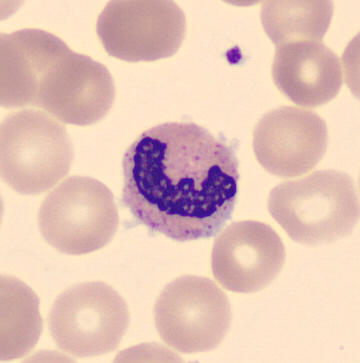 Cell at the center identified as a neutrophil (segmented). Field centered on one cell; peripheral blood smear.